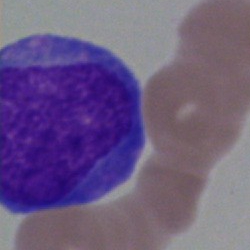
Cell type: blast cell.